May-Grünwald-Giemsa/Pappenheim stain. Bone marrow aspirate smear: 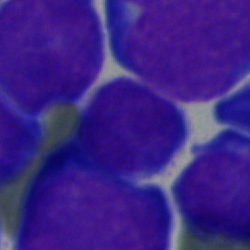

Cell type: blast.